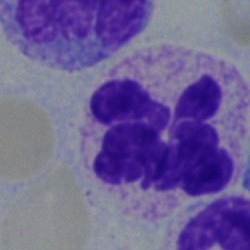
Bone marrow aspirate smear, cell at the center — segmented neutrophil.